40× objective, oil immersion · bone marrow aspirate smear · 250 by 250 pixels — 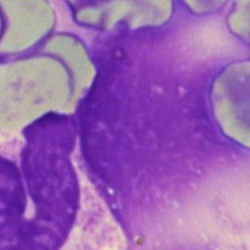 Specimen: bone marrow smear.
Cell: artifact.